Bone marrow smear
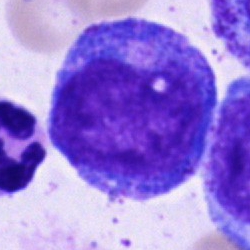Morphology → promyelocyte.